Bone marrow aspirate smear: 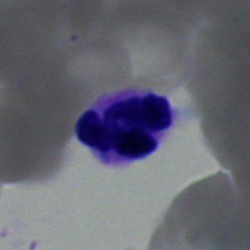 Cell: segmented neutrophil.